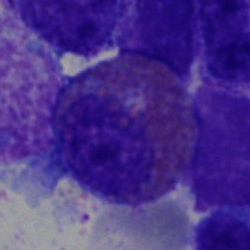An eosinophilic granulocyte.